May-Grünwald-Giemsa/Pappenheim stain. Bone marrow aspirate smear — 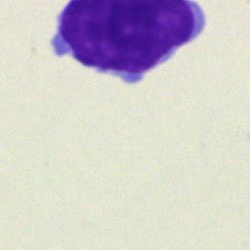

Cell type = unidentifiable cell.